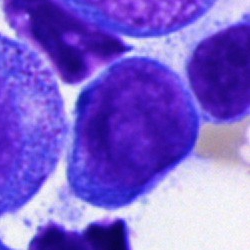

Cell at the center identified as a blast.